May-Grünwald-Giemsa/Pappenheim stain · bone marrow smear.
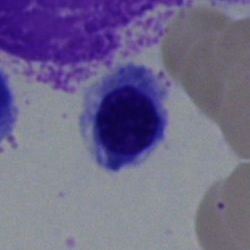
Morphology — nucleated red blood cell.